May-Grünwald-Giemsa stain · 250 by 250 pixels · bone marrow aspirate smear: 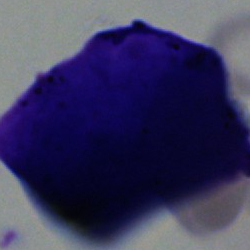An artifact.